Bone marrow smear: 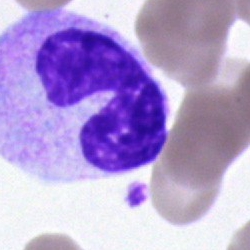

Showing a segmented neutrophil.